Bone marrow aspirate smear — 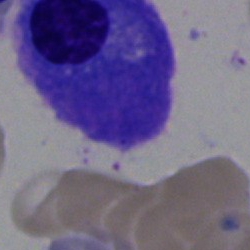
Morphology — plasma cell.